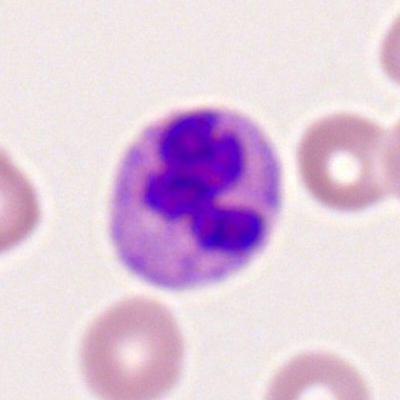

Morphology — polymorphonuclear neutrophil.